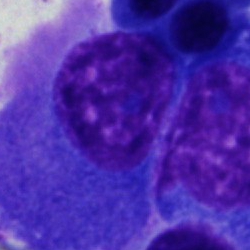
{"cell_type": "plasmacyte"}